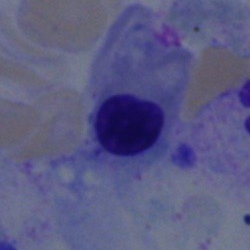
Q: Which cell type is shown here?
A: A lymphocyte.